Bone marrow aspirate smear · cell of interest centered in the field: 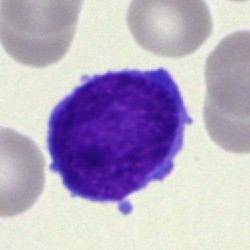 Q: What is the morphological classification of this cell?
A: Blast cell.